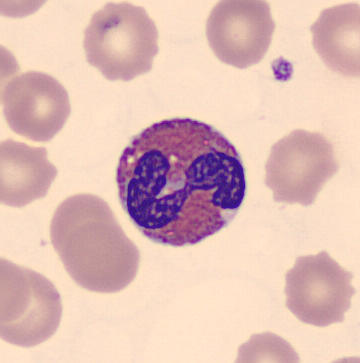

Specimen: peripheral blood film.
Morphological class: eosinophilic granulocyte.